MGG-stained; bone marrow aspirate smear.
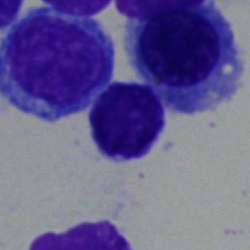 Specimen: bone marrow aspirate smear.
Cell type: lymphocyte.
Lineage: lymphoid.